Cropped around one cell. Bone marrow aspirate smear
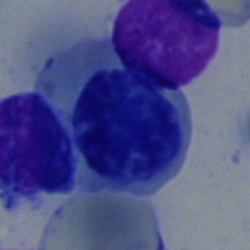

Morphology → erythroblast.